Bone marrow smear.
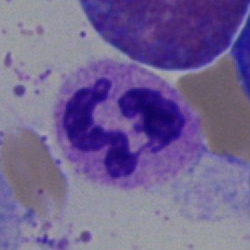The cell type is neutrophil (segmented).